Bone marrow aspirate smear:
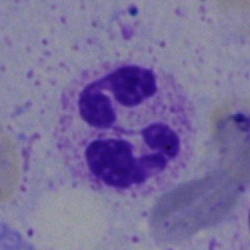 Specimen: bone marrow smear.
Morphological class: segmented neutrophil.
Lineage: myeloid.